Bone marrow smear:
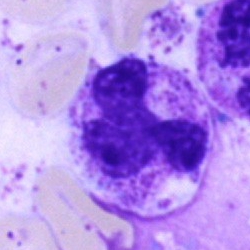
Q: What is the morphological classification of this cell?
A: This is a polymorphonuclear neutrophil.